Bone marrow smear.
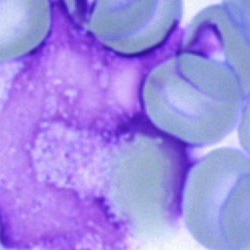Morphology → artefact.